Bone marrow aspirate smear:
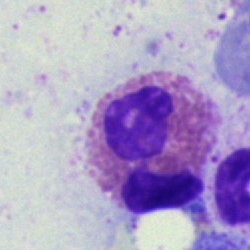 This is an eosinophilic granulocyte.